Bone marrow smear · 40× objective, oil immersion
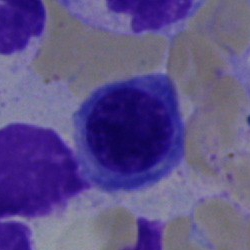 Morphology → normoblast.